Bone marrow aspirate smear
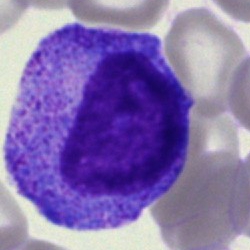 Morphology — progranulocyte.